Pappenheim-stained · bone marrow smear · 250×250: 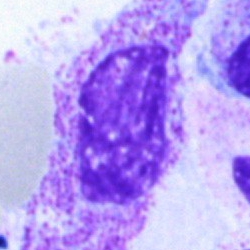

The cell shown is an artefact.